Field centered on one cell; bone marrow aspirate smear: 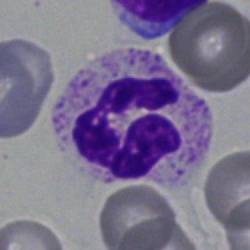 Morphology consistent with a polymorphonuclear neutrophil.